May-Grünwald-Giemsa stain · bone marrow smear — 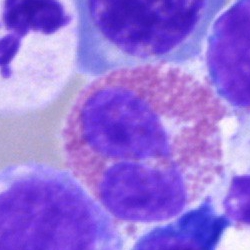
The morphological class is eosinophilic granulocyte.